Bone marrow aspirate smear — 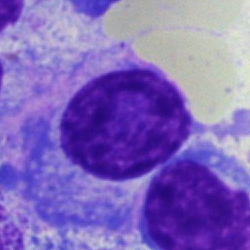 Q: What is the morphological classification of this cell?
A: This is a plasma cell.